Bone marrow smear:
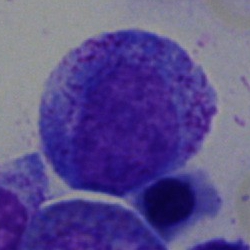
A promyelocyte.